Cell of interest centered in the field. Romanowsky stain. Peripheral blood film
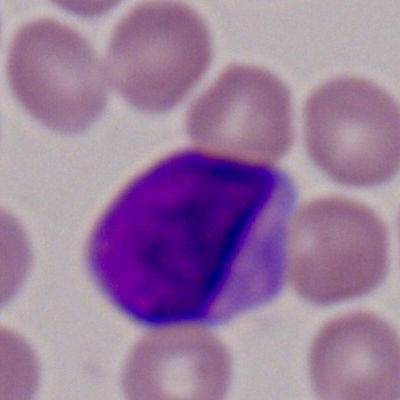
Morphological class = myeloblast.